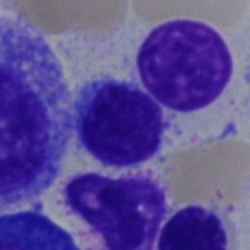Impression — lymphocyte.